Bone marrow smear.
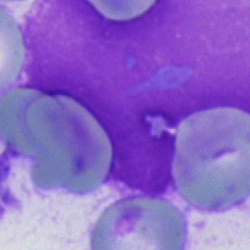

Q: What is shown here?
A: An artefact.